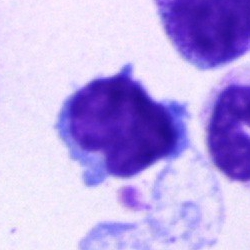A lymphocyte on a bone marrow smear.